Bone marrow smear; 250×250
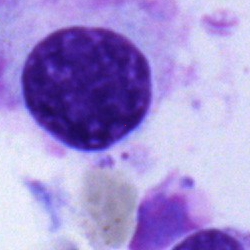Classification: plasmacyte.